Cropped around one cell · bone marrow smear — 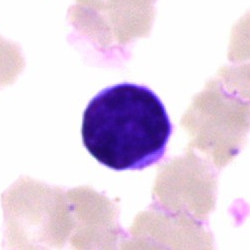
Impression — lymphocyte.